Bone marrow smear:
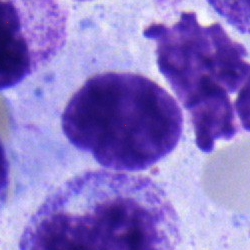 Q: What type of cell is this?
A: A lymphocyte.